Peripheral blood smear. Field centered on one cell — 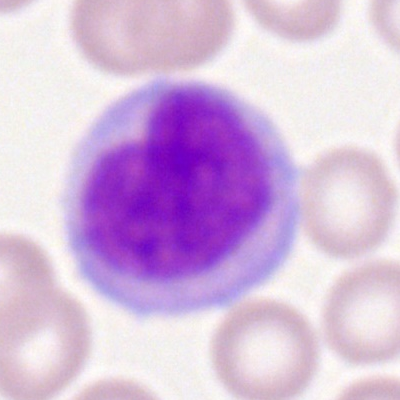 The morphological class is monocyte.